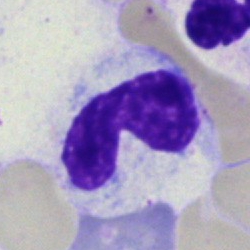
Neutrophil (band).